Bone marrow smear — 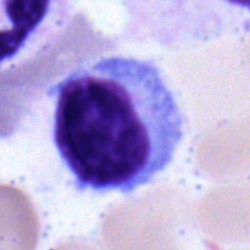

Showing a lymphocyte.